Bone marrow aspirate smear:
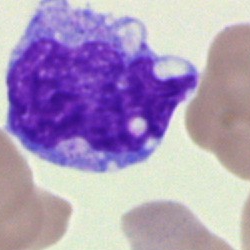
Q: What type of cell is this?
A: This is a monocyte.